Bone marrow aspirate smear. Brightfield microscopy, 40× oil immersion. Field centered on one cell
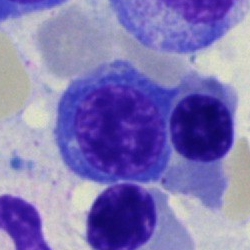
Showing an erythroblast.